MGG-stained · image size 250×250 · bone marrow smear — 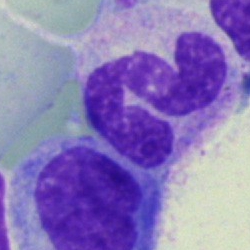

Specimen: bone marrow aspirate smear.
Cell: segmented neutrophil.